Bone marrow smear — 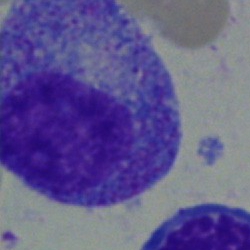 Q: Identify the cell.
A: This is a promyelocyte.